Bone marrow aspirate smear · field centered on one cell
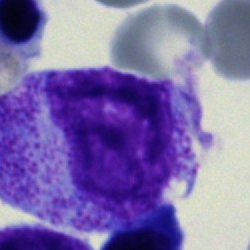Classification: progranulocyte.